Bone marrow smear:
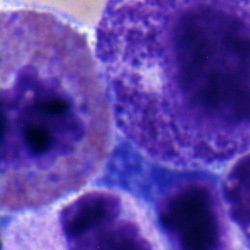

The cell shown is an eosinophil.